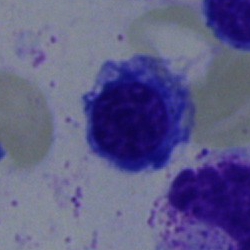
Cell type — erythroblast.